Peripheral blood smear — 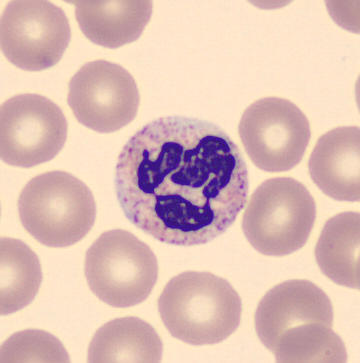
Morphology — neutrophil (segmented).